Peripheral blood film: 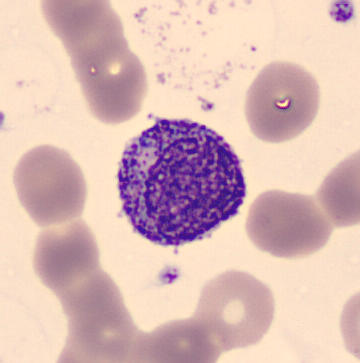
Cell type = myelocyte.